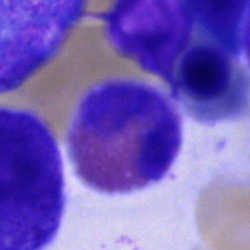

Q: What is shown here?
A: It is an eosinophil.